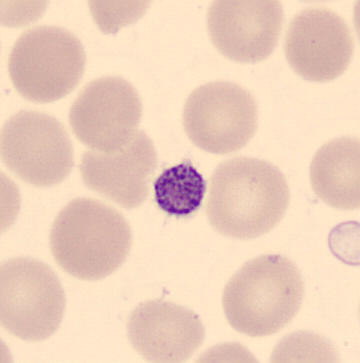

Image: May Grünwald-Giemsa stain · peripheral blood film.
Cell type = platelet.